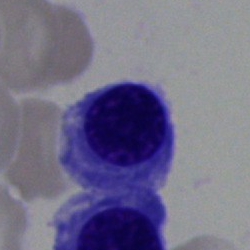
Q: Identify the cell.
A: It is a nucleated red blood cell.